Bone marrow aspirate smear — 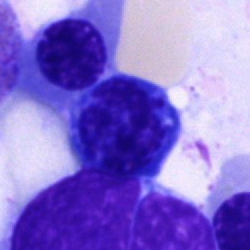
The morphological class is nucleated red blood cell.